Bone marrow aspirate smear; 250×250 px.
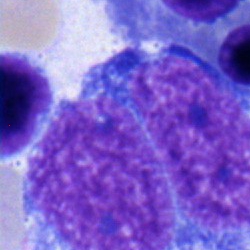The classification is lymphocyte.